40× objective, oil immersion; bone marrow aspirate smear; 250×250.
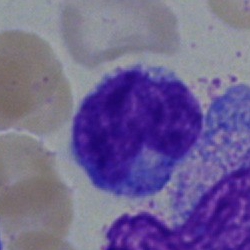 This is a monocyte.